Bone marrow aspirate smear. Brightfield microscopy, 40× oil immersion — 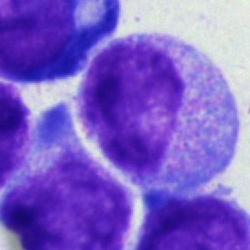
Myelocyte.